Bone marrow smear
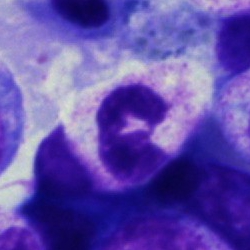

This is a neutrophil (segmented).